Bone marrow aspirate smear: 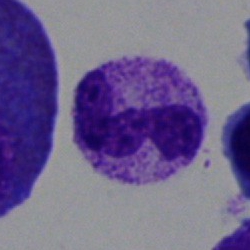

This is a neutrophil (segmented).